Bone marrow smear — 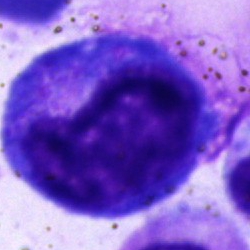The cell shown is a progranulocyte.